Bone marrow aspirate smear.
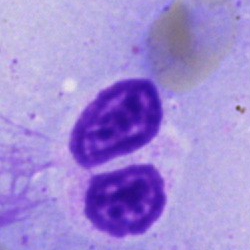

Morphology consistent with a neutrophil (segmented).